Bone marrow smear. May-Grünwald-Giemsa stain. Brightfield microscopy, 40× oil immersion: 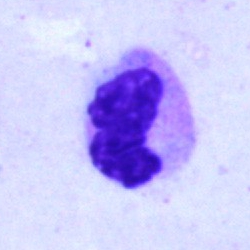

Specimen: bone marrow aspirate smear.
Morphological class: band neutrophil.
Lineage: myeloid.